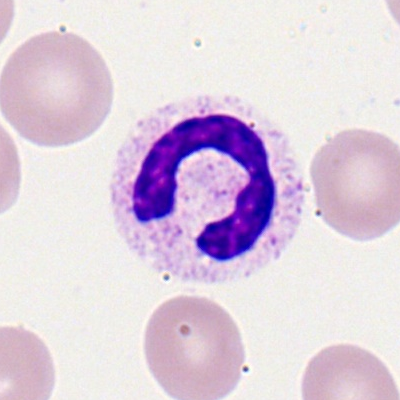Impression — stab cell.